Peripheral blood film
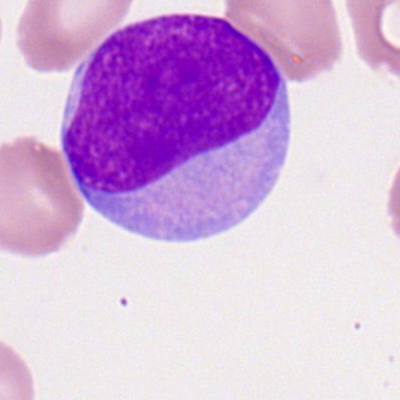Classification: myeloblast.